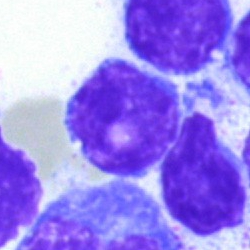Cell at the center identified as a lymphocyte.